Bone marrow aspirate smear · Pappenheim-stained — 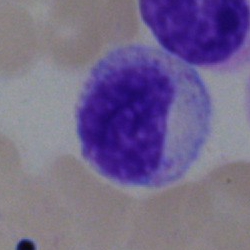Cell type — myelocyte.